Image size 250×250; bone marrow aspirate smear; 40× oil immersion: 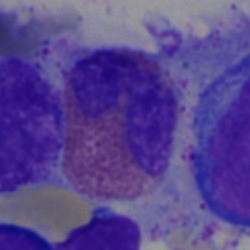 Q: What cell is this?
A: This is an eosinophilic granulocyte.